40× oil immersion; bone marrow smear:
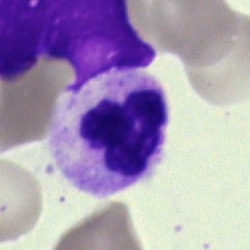

Q: What cell is this?
A: This is a neutrophil (segmented).